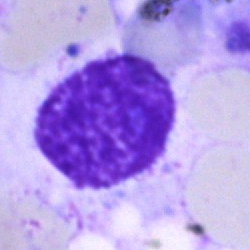
Cell at the center identified as an artefact.